Bone marrow aspirate smear · cell of interest centered in the field · image size 250×250: 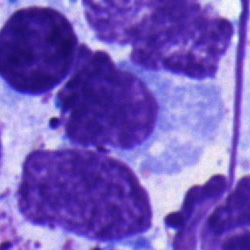
Q: What is shown here?
A: Lymphocyte.